Bone marrow smear: 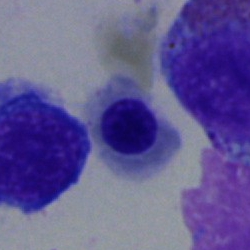 Erythroblast.